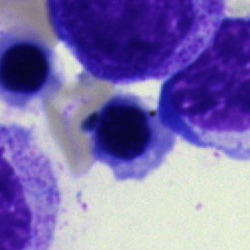

Single-cell crop from a bone marrow smear: nucleated red blood cell.